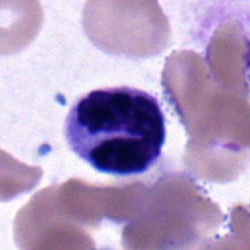Bone marrow smear showing a stab cell.